Bone marrow aspirate smear:
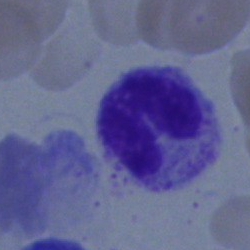

This is a band neutrophil.